Bone marrow aspirate smear.
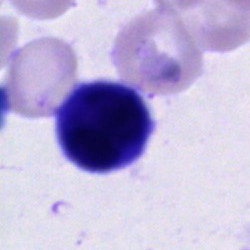

Specimen: bone marrow aspirate smear.
Cell type: unidentifiable cell.